May-Grünwald-Giemsa/Pappenheim stain. Bone marrow aspirate smear: 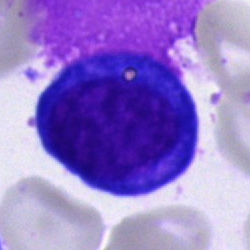

Q: What type of cell is this?
A: This is a normoblast.